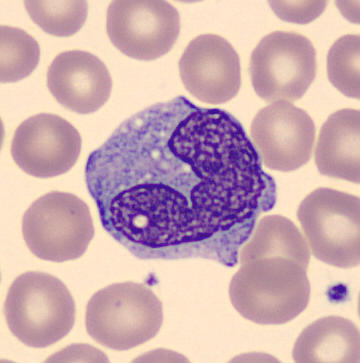 Morphology consistent with a monocyte.